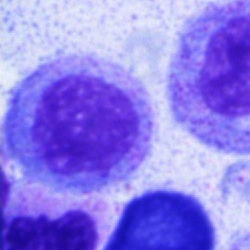

{"cell_type": "myelocyte", "lineage": "myeloid"}